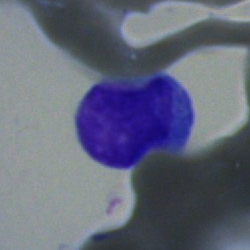
Impression — lymphocyte.